Image size 250×250 · bone marrow aspirate smear: 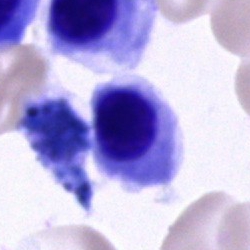 Cell: erythroblast.